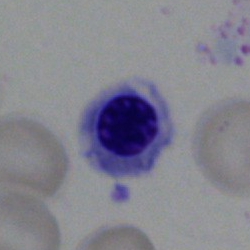 {"cell_type": "erythroblast"}